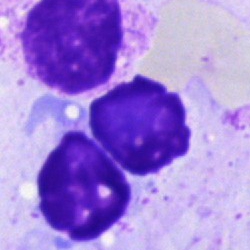 Specimen: bone marrow aspirate smear.
Cell type: artefact.